Bone marrow smear.
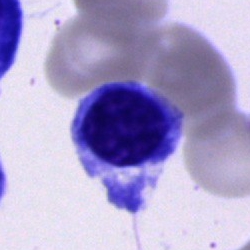 The cell shown is a normoblast.